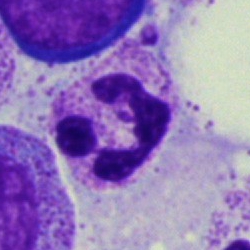

The cell shown is a segmented neutrophil.